May-Grünwald-Giemsa/Pappenheim stain. Bone marrow aspirate smear: 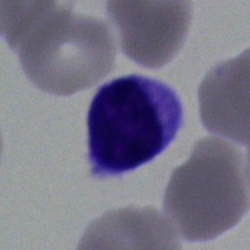 Cell at the center identified as a lymphocyte.